Bone marrow aspirate smear
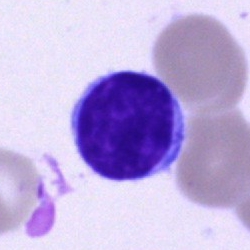
{"cell_type": "lymphocyte"}